Bone marrow smear: 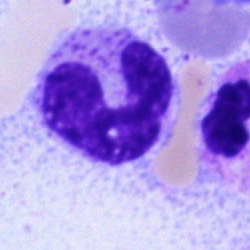

The cell shown is a band neutrophil.